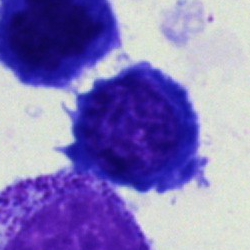

Cell = normoblast.